Bone marrow aspirate smear:
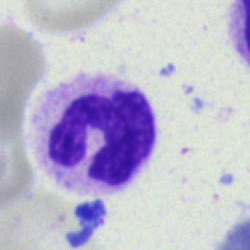 This is a band-form neutrophil.